Bone marrow aspirate smear.
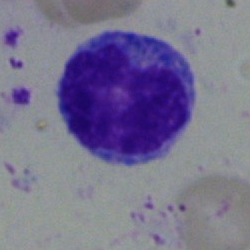 Morphology → monocyte.